Bone marrow aspirate smear — 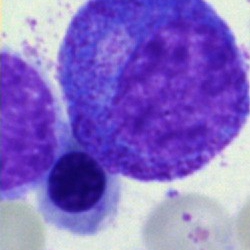 The cell shown is a progranulocyte.